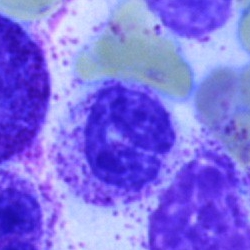A segmented neutrophil.